Bone marrow aspirate smear: 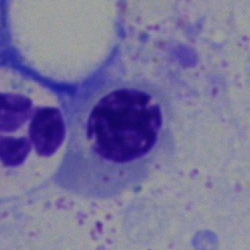 Showing an erythroblast.